Bone marrow smear. Field centered on one cell: 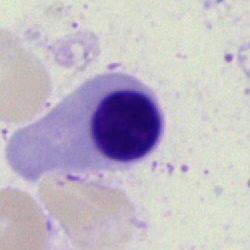 Morphology → erythroblast.